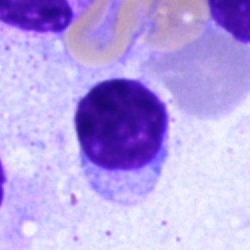Q: Which cell type is shown here?
A: Lymphocyte.